Bone marrow aspirate smear · brightfield, 40× oil-immersion objective — 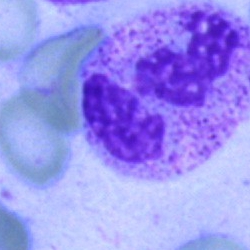
Polymorphonuclear neutrophil.